Peripheral blood smear:
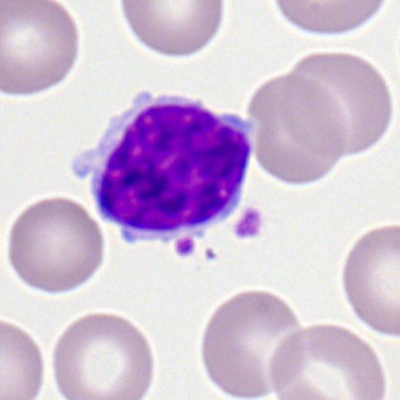

Classification = lymphocyte.